Single-cell crop; 250 by 250 pixels; bone marrow smear — 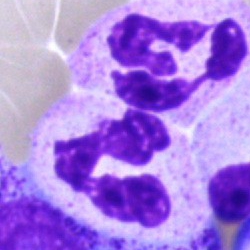 Cell type: neutrophil (segmented).